May-Grünwald-Giemsa/Pappenheim stain. Bone marrow smear
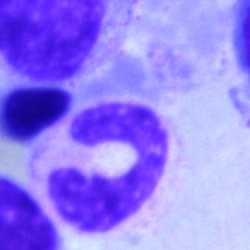 Cell: neutrophil (segmented).